400×400 px. Peripheral blood smear
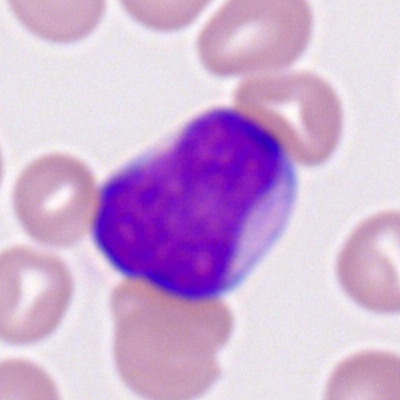The cell is myeloid blast.